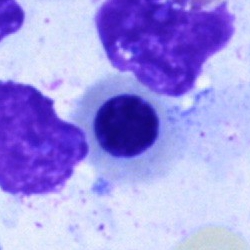
Specimen: bone marrow aspirate smear.
Cell: normoblast.